Bone marrow aspirate smear; May-Grünwald-Giemsa stain; 250 by 250 pixels
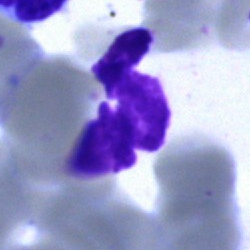Morphology consistent with an artifact.